Bone marrow smear
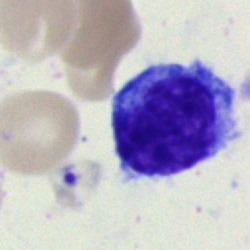
Showing a lymphocyte.